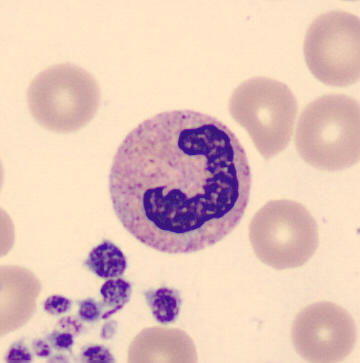 Morphology → band-form neutrophil.